Peripheral blood film — 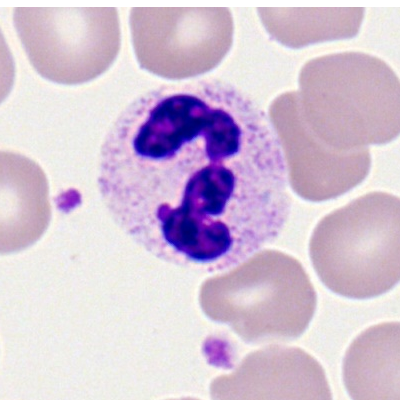

Q: What type of cell is this?
A: This is a segmented neutrophil.